Bone marrow aspirate smear · cell of interest centered in the field.
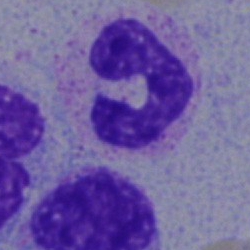

Specimen: bone marrow aspirate smear.
Cell type: segmented neutrophil.
Lineage: myeloid.